Bone marrow aspirate smear
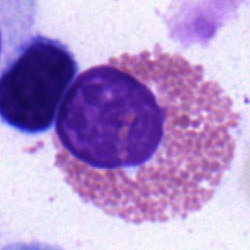
Impression → eosinophil.